250×250 px. Field centered on one cell. Bone marrow aspirate smear: 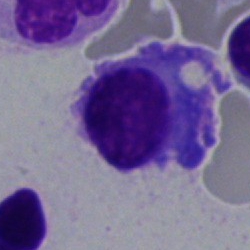

Specimen: bone marrow aspirate smear.
Classification: plasma cell.